Bone marrow aspirate smear:
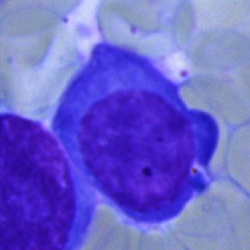 Q: What cell is this?
A: It is a plasmacyte.